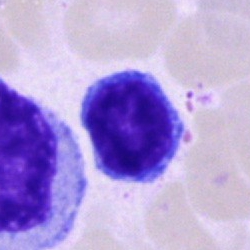
Lymphocyte.